Bone marrow aspirate smear; 250×250 px: 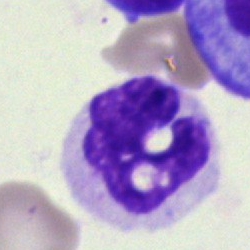
Monocyte.